Bone marrow aspirate smear:
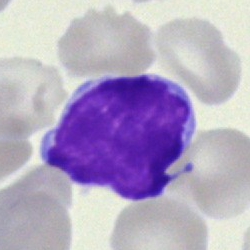

Cell at the center identified as a lymphocyte.